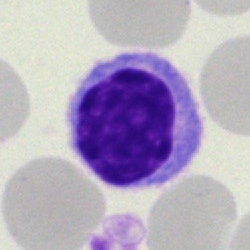

Single-cell crop from a bone marrow smear: lymphocyte.